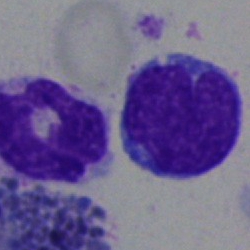{"cell_type": "blast"}